40× oil immersion · bone marrow aspirate smear
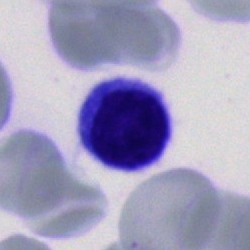
Cell type = lymphocyte.